Single-cell crop. May-Grünwald-Giemsa stain. Bone marrow aspirate smear.
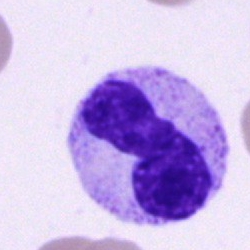
Specimen: bone marrow smear.
Cell type: neutrophil (band).
Lineage: myeloid.